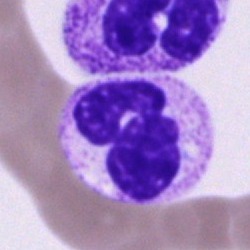Q: What type of cell is this?
A: A neutrophil (segmented).